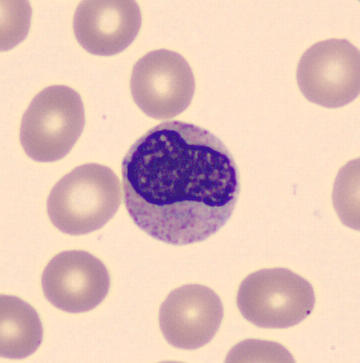 Peripheral blood smear; MGG-stained.
Morphology consistent with a metamyelocyte.